Bone marrow smear
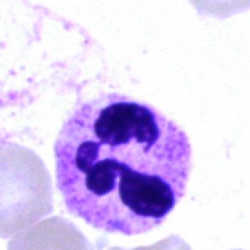
Cell type — polymorphonuclear neutrophil.